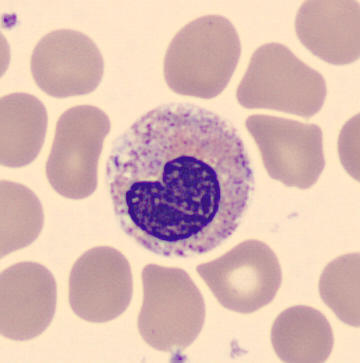

Single-cell crop.
Specimen: peripheral blood smear.
Cell: metamyelocyte.